Peripheral blood film; MGG-stained.
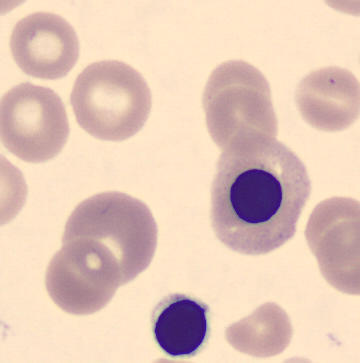 {"cell_type": "normoblast", "lineage": "erythroid"}